Single-cell crop · peripheral blood film
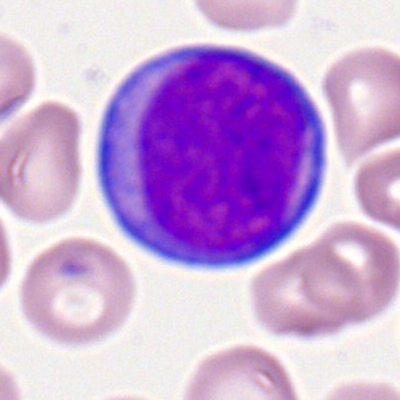

Showing a myeloblast.